Bone marrow aspirate smear.
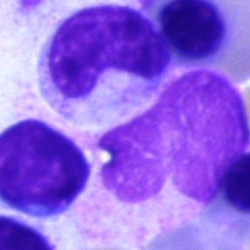
Specimen: bone marrow aspirate smear.
Cell: metamyelocyte.
Lineage: myeloid.